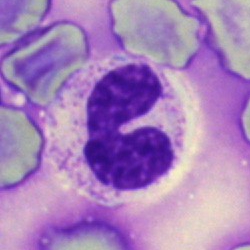Bone marrow smear showing a stab cell.